MGG-stained; bone marrow smear: 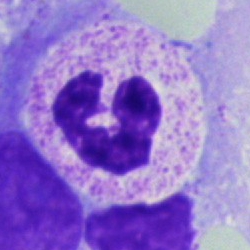 Cell at the center identified as a segmented neutrophil.